Field centered on one cell. Bone marrow smear.
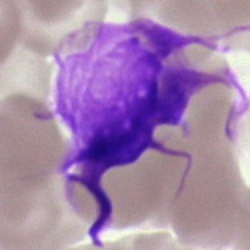
Classification = artefact.